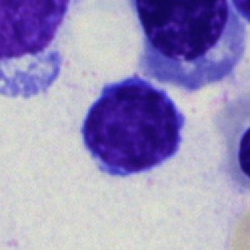

Morphology → lymphocyte.